Bone marrow aspirate smear
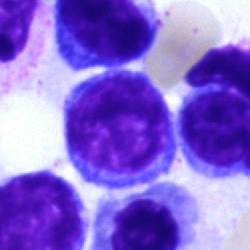
Morphological class = lymphocyte.